Bone marrow aspirate smear; 40× objective, oil immersion
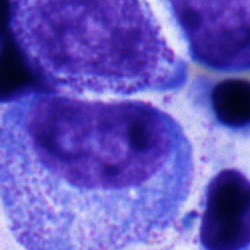Q: Which cell type is shown here?
A: This is a myelocyte.